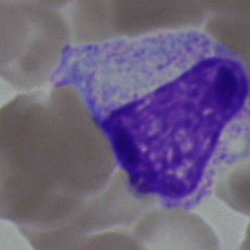

Specimen: bone marrow aspirate smear.
Cell type: myelocyte.